Peripheral blood film:
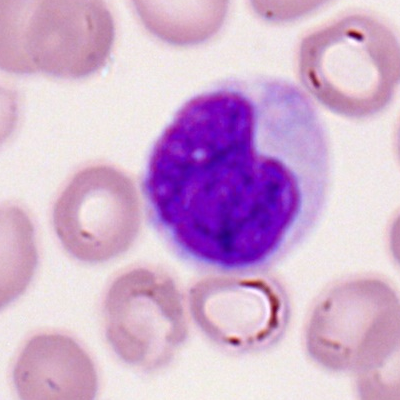Q: What type of cell is this?
A: It is a lymphocyte.